Bone marrow smear: 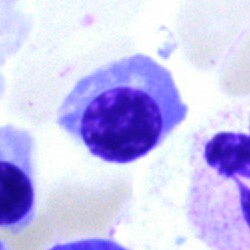 The cell shown is an erythroblast.